Bone marrow smear:
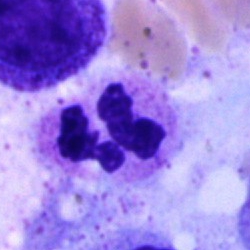
Q: What type of cell is this?
A: This is a segmented neutrophil.